Bone marrow smear.
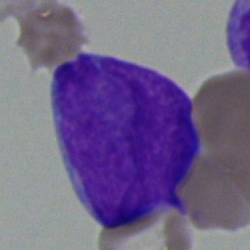
The morphological class is blast cell.